Bone marrow smear:
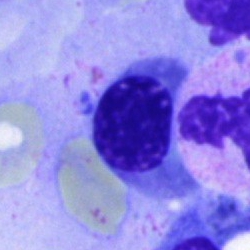
Classification = normoblast.